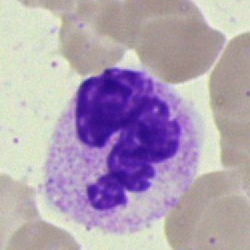
Single-cell crop from a bone marrow smear: segmented neutrophil.